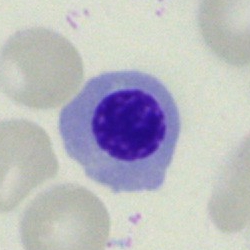

Cell type: nucleated red cell.